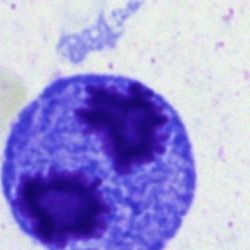 Q: What cell is this?
A: Unidentifiable cell.